Single-cell crop; bone marrow aspirate smear.
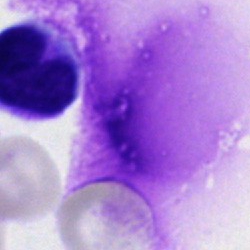Morphology → artefact.